Bone marrow aspirate smear.
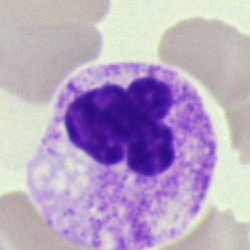

Q: Which cell type is shown here?
A: It is a polymorphonuclear neutrophil.